May-Grünwald-Giemsa/Pappenheim stain; bone marrow aspirate smear
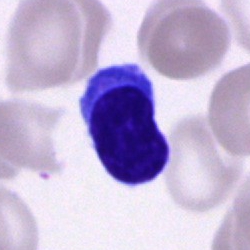The classification is lymphocyte.